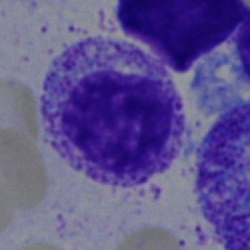
Q: What is shown here?
A: Myelocyte.